Peripheral blood film · Romanowsky-type stain
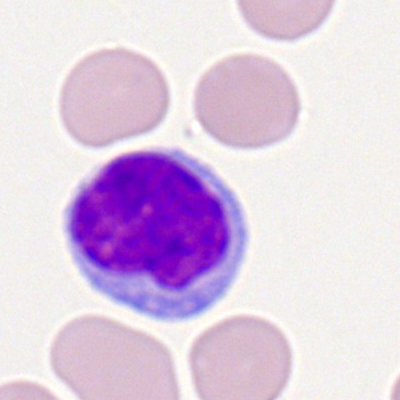

Showing a typical lymphocyte.